Bone marrow smear: 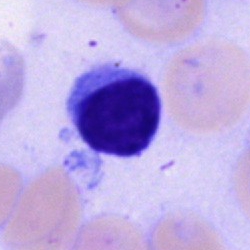The cell shown is a lymphocyte.